Brightfield microscopy, 40× oil immersion; bone marrow aspirate smear.
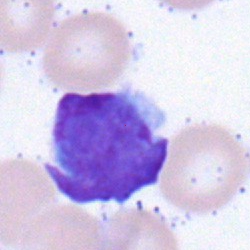
A lymphocyte.